Bone marrow smear. Cell of interest centered in the field.
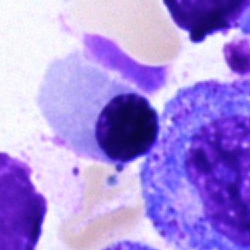

A normoblast.